Peripheral blood smear · 400×400: 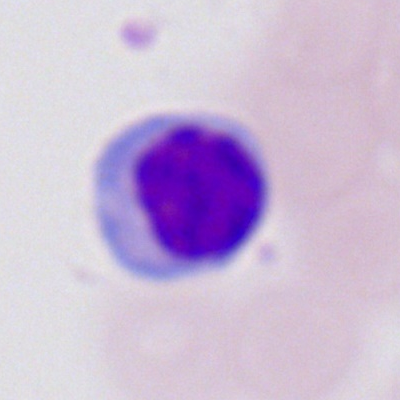

Cell — lymphocyte.